40× oil immersion · bone marrow aspirate smear — 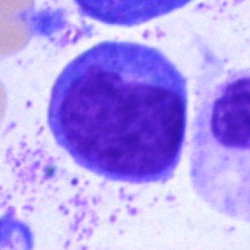

A blast cell.